Bone marrow aspirate smear. 250×250 px: 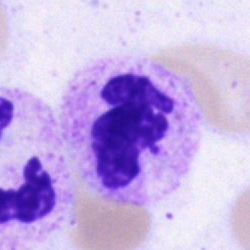
Cell at the center identified as a segmented neutrophil.